250 by 250 pixels; bone marrow smear — 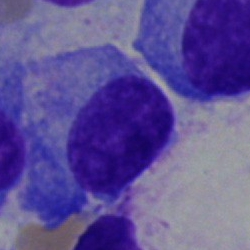

A plasma cell.